Pappenheim-stained · bone marrow smear — 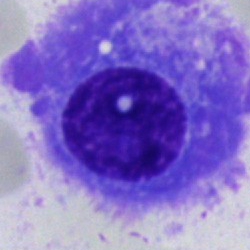 Q: Identify the cell.
A: It is a plasma cell.